Bone marrow aspirate smear; 40× objective, oil immersion — 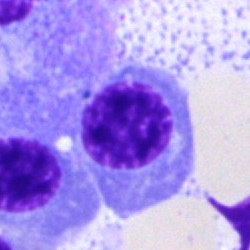Nucleated red cell.